May-Grünwald-Giemsa/Pappenheim stain · bone marrow smear.
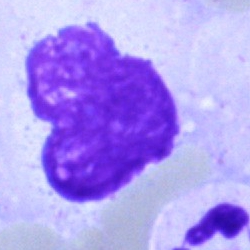

An artefact.